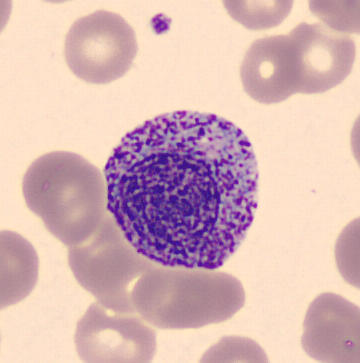{"cell_type": "progranulocyte", "lineage": "myeloid"}